250×250 px; bone marrow aspirate smear — 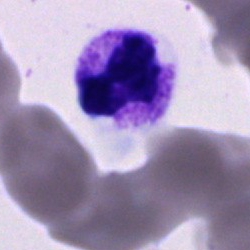 The cell shown is a polymorphonuclear neutrophil.